Cell of interest centered in the field · brightfield microscopy, 40× oil immersion · bone marrow smear — 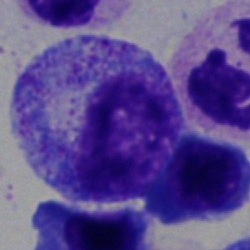

Cell type = promyelocyte.